Image size 250×250 · bone marrow aspirate smear · cell of interest centered in the field
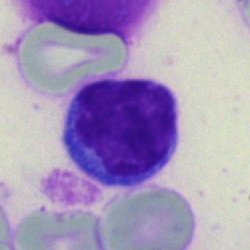 Q: Which cell type is shown here?
A: This is a lymphocyte.